Bone marrow smear: 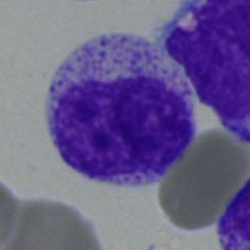 Cell: myelocyte.